Bone marrow smear:
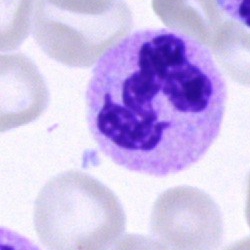 Morphological class = segmented neutrophil.